Bone marrow aspirate smear — 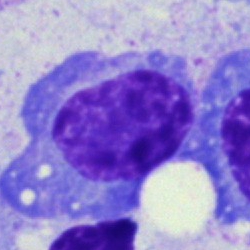{"cell_type": "plasma cell", "lineage": "lymphoid"}